Bone marrow smear: 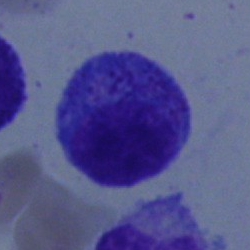
Q: What type of cell is this?
A: A myelocyte.